Bone marrow smear; 40× objective, oil immersion: 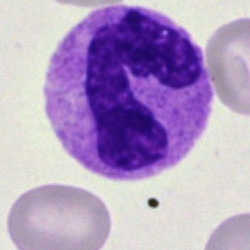 The cell type is polymorphonuclear neutrophil.